Peripheral blood smear
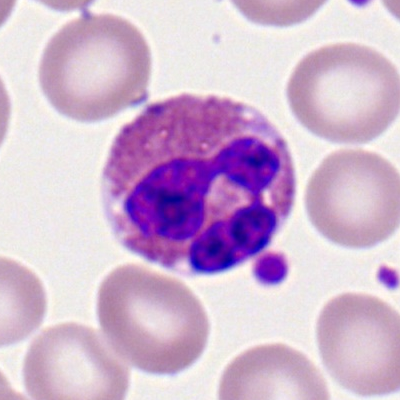
Eosinophilic granulocyte.